Bone marrow smear · 40× objective, oil immersion:
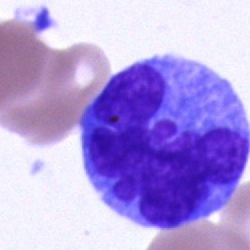 Specimen: bone marrow aspirate smear.
Classification: blast.